Bone marrow smear.
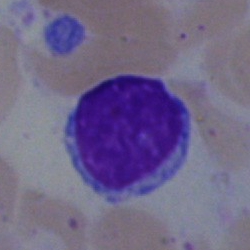Cell — lymphocyte.